Peripheral blood film:
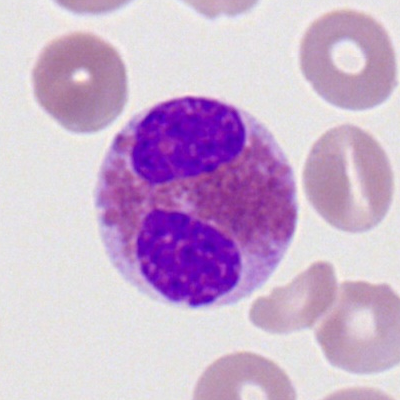
Cell at the center identified as an eosinophil.